Brightfield microscopy, 40× oil immersion · bone marrow aspirate smear.
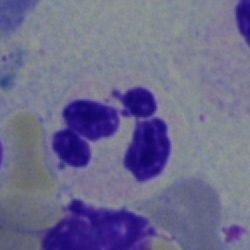

Q: What is the morphological classification of this cell?
A: This is a segmented neutrophil.